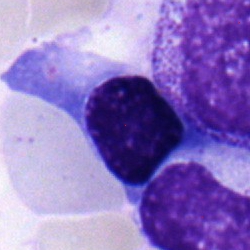
Cell: lymphocyte.